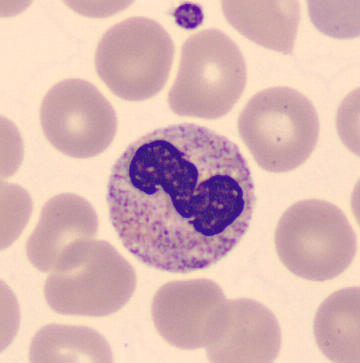
Image: Peripheral blood smear.

Cell at the center identified as a neutrophil (band).